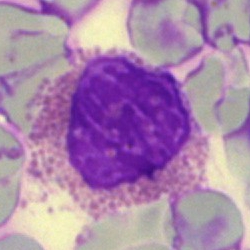
Showing an eosinophil.